250×250 px. Bone marrow aspirate smear: 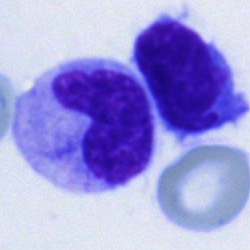

Impression — stab cell.